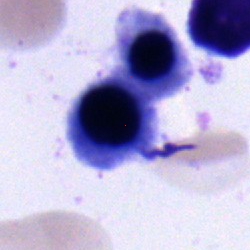 Impression — erythroblast.